Bone marrow aspirate smear — 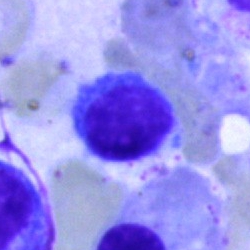
Morphology consistent with a lymphocyte.